Bone marrow smear · brightfield, 40× oil-immersion objective: 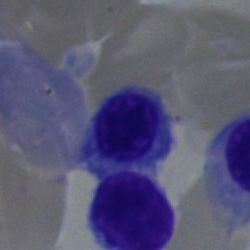
Specimen: bone marrow smear.
Classification: nucleated red cell.